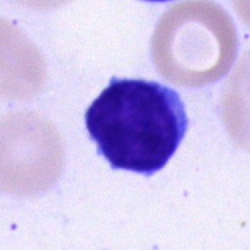A lymphocyte.